Brightfield, 40× oil-immersion objective. Field centered on one cell. Bone marrow smear — 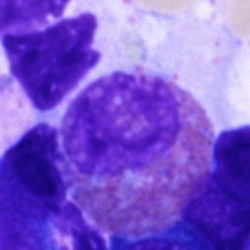
{"cell_type": "eosinophil", "lineage": "myeloid"}